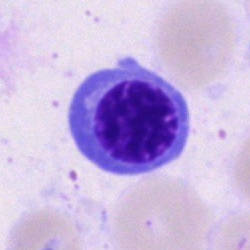Morphology → nucleated red cell.